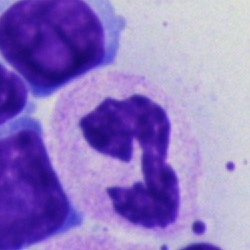 Cell: neutrophil (segmented).